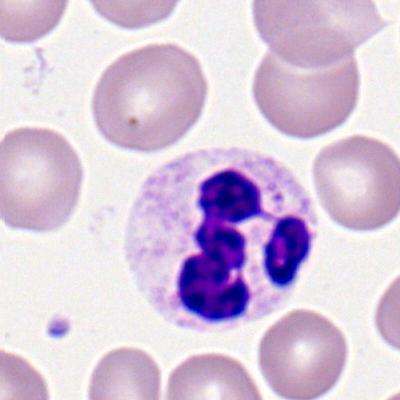
Showing a segmented neutrophil.